Bone marrow smear; cell of interest centered in the field; 250×250.
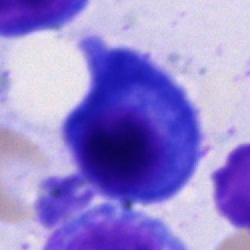
Q: What is shown here?
A: A plasma cell.